Bone marrow aspirate smear: 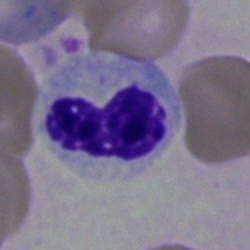 This is a band-form neutrophil.